Romanowsky-type stain · peripheral blood film.
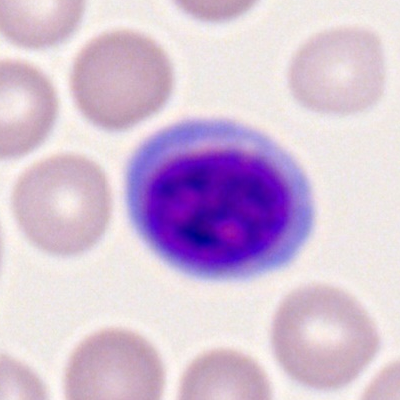

Morphological class = typical lymphocyte.